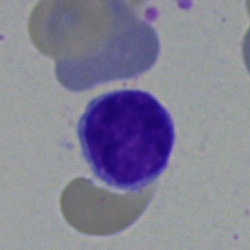
Q: What is shown here?
A: This is a lymphocyte.